Bone marrow smear. Field centered on one cell. May-Grünwald-Giemsa stain: 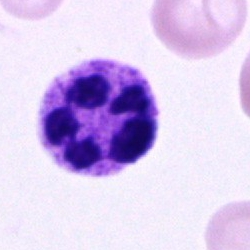

Segmented neutrophil.